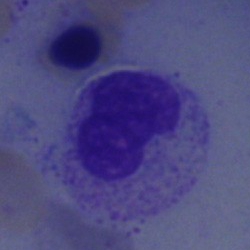Impression → metamyelocyte.